Field centered on one cell; bone marrow smear; Pappenheim-stained — 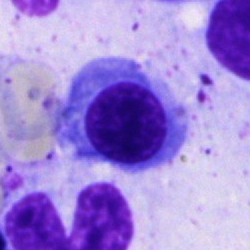Impression — nucleated red cell.